Bone marrow aspirate smear
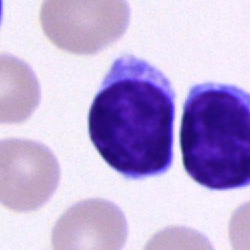 Cell type = lymphocyte.